May-Grünwald-Giemsa stain; bone marrow aspirate smear:
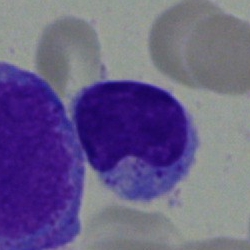
The cell shown is a lymphocyte.